May-Grünwald-Giemsa stain; bone marrow smear; 250 by 250 pixels:
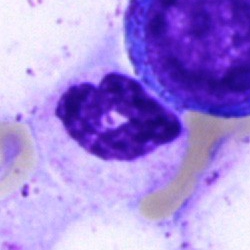Impression — segmented neutrophil.